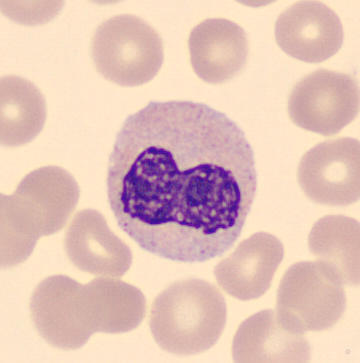 A band-form neutrophil on a peripheral blood smear.